Bone marrow aspirate smear
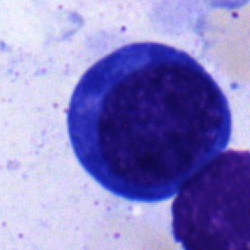{"cell_type": "normoblast"}